250 by 250 pixels · field centered on one cell · bone marrow smear — 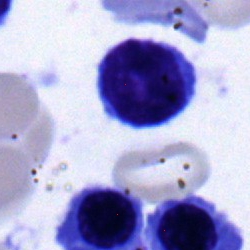

Lymphocyte.